Bone marrow smear
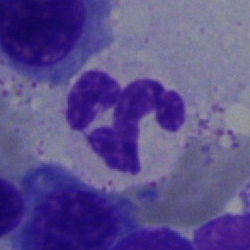 The cell shown is a polymorphonuclear neutrophil.